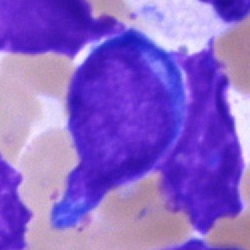Q: What type of cell is this?
A: A blast cell.